Peripheral blood smear. Brightfield, 100× oil-immersion objective. Romanowsky-stained: 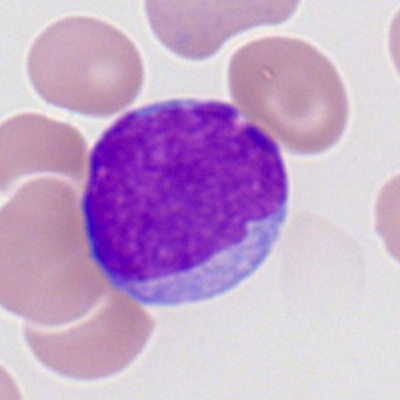 Myeloblast.